Peripheral blood film
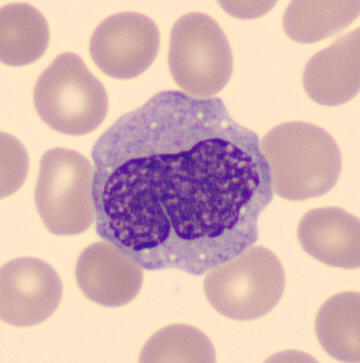 Monocyte.